Bone marrow smear · 40× objective, oil immersion · 250×250
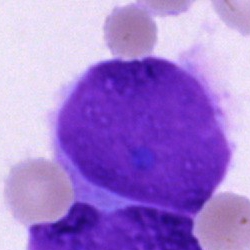
Cell = artefact.